Bone marrow smear — 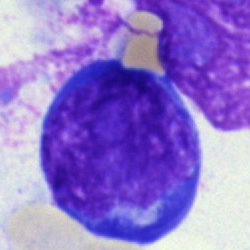
Cell at the center identified as a blast.